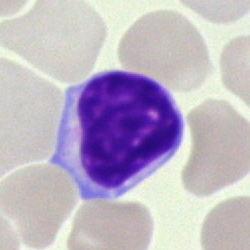 Morphology — lymphocyte.